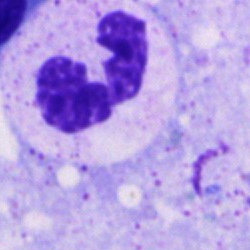 A polymorphonuclear neutrophil on a bone marrow smear.